Bone marrow smear:
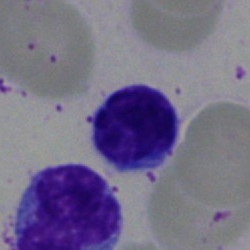
Specimen: bone marrow aspirate smear.
Morphological class: lymphocyte.